Bone marrow smear:
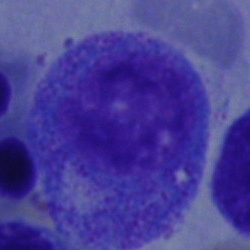Q: What cell is this?
A: A progranulocyte.